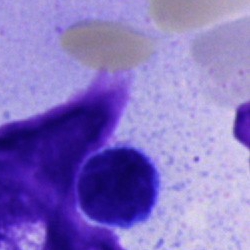 Q: What cell is this?
A: Lymphocyte.